Peripheral blood smear; 100× oil immersion
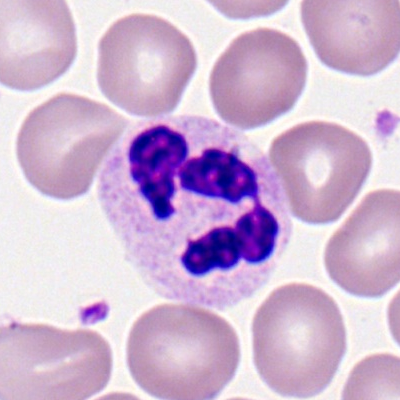The cell is polymorphonuclear neutrophil.